Field centered on one cell; MGG-stained; bone marrow aspirate smear
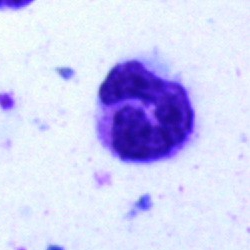

Q: Identify the cell.
A: A polymorphonuclear neutrophil.